Field centered on one cell · bone marrow aspirate smear.
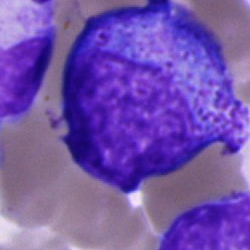 Cell at the center identified as a progranulocyte.